Bone marrow smear: 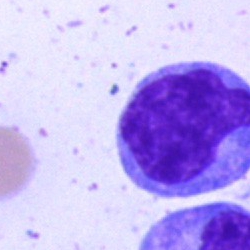
Monocyte.